May-Grünwald-Giemsa/Pappenheim stain; bone marrow aspirate smear; 250×250 — 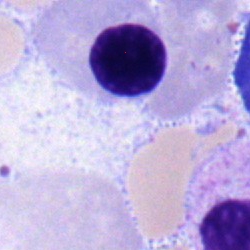
Q: Which cell type is shown here?
A: A nucleated red cell.